Cell of interest centered in the field · bone marrow smear: 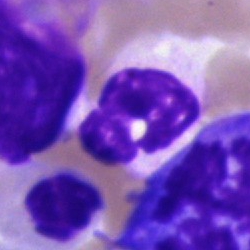
Polymorphonuclear neutrophil.